250×250 px; bone marrow smear
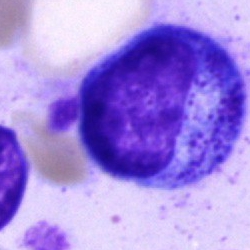 Cell at the center identified as a promyelocyte.